Peripheral blood film: 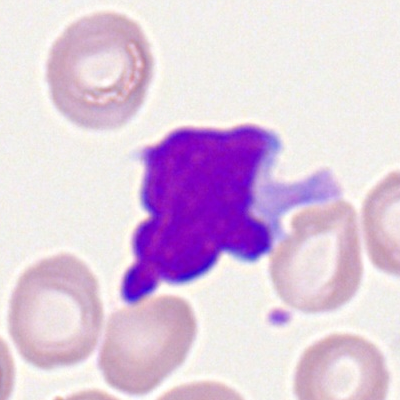
Specimen: peripheral blood film.
Morphological class: lymphocyte.